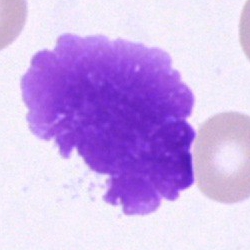 Q: What is shown here?
A: This is an artefact.